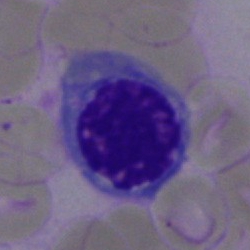Bone marrow smear showing an erythroblast.